Bone marrow smear.
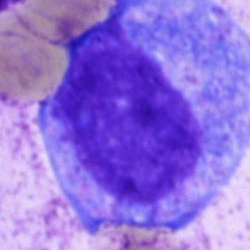The cell type is progranulocyte.